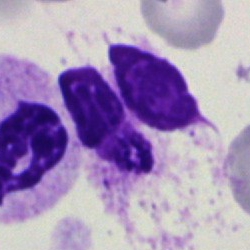 Q: What is shown here?
A: It is an artifact.